May-Grünwald-Giemsa stain; bone marrow smear — 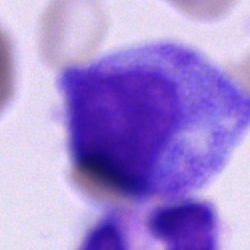Cell type — progranulocyte.